Bone marrow aspirate smear; 40× objective, oil immersion; image size 250×250: 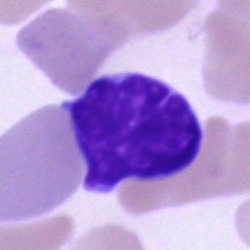
Cell type = lymphocyte.